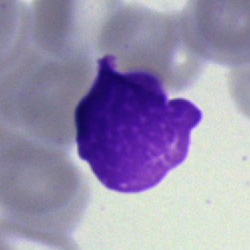

Classification: artefact.